Cell of interest centered in the field · May-Grünwald-Giemsa/Pappenheim stain · bone marrow aspirate smear.
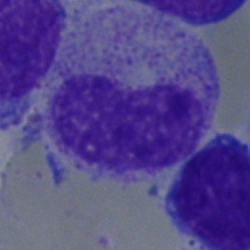
Classification = metamyelocyte.